Bone marrow aspirate smear:
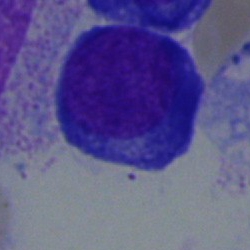Cell at the center identified as a normoblast.